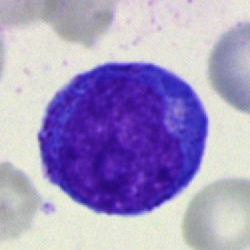Q: What type of cell is this?
A: This is a progranulocyte.